Bone marrow smear: 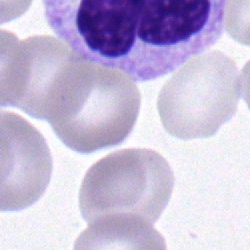
Q: What type of cell is this?
A: Band-form neutrophil.